250×250; bone marrow aspirate smear — 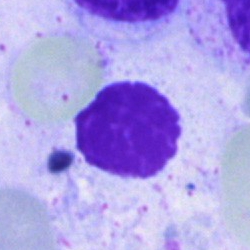 Showing an artefact.